Pappenheim-stained. Bone marrow smear. Cropped around one cell — 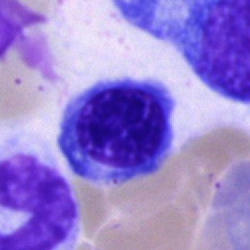 This is a nucleated red blood cell.